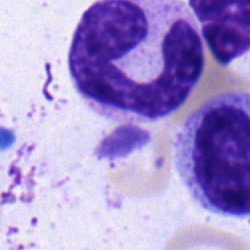 Specimen: bone marrow smear.
Morphological class: stab cell.
Lineage: myeloid.